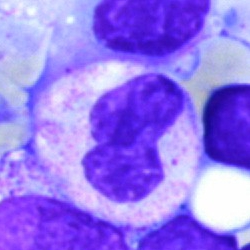{"cell_type": "band-form neutrophil"}